250×250 · bone marrow aspirate smear:
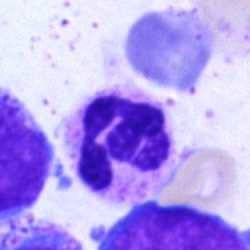 Cell type — polymorphonuclear neutrophil.